May-Grünwald-Giemsa stain · single-cell crop · bone marrow aspirate smear
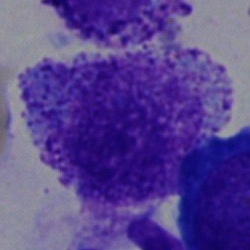Classification — basophilic granulocyte.